May-Grünwald-Giemsa stain; bone marrow aspirate smear.
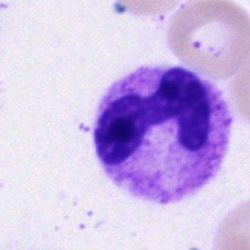

Impression → segmented neutrophil.